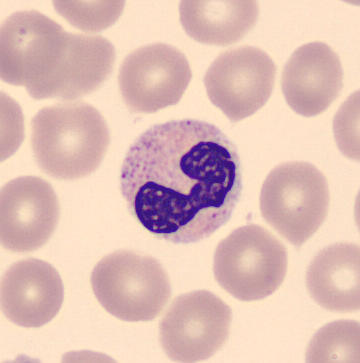 Preparation: Imaged on a CellaVision DM96 analyser · peripheral blood film.

Morphology consistent with a band-form neutrophil.